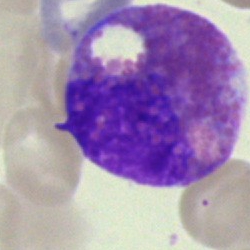{"cell_type": "eosinophil", "lineage": "myeloid"}